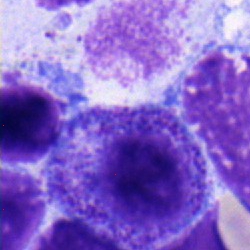

Cell = lymphocyte.